250 by 250 pixels · bone marrow aspirate smear · cropped around one cell: 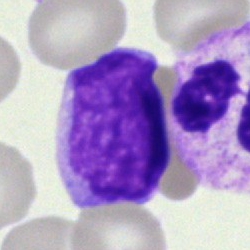
This is a blast cell.